Bone marrow aspirate smear: 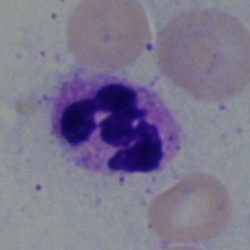The cell is neutrophil (segmented).